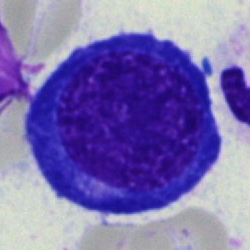 Showing a nucleated red blood cell.